Bone marrow aspirate smear · cropped around one cell — 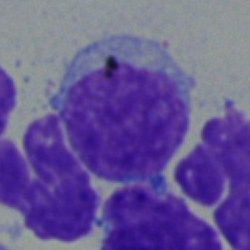Lymphocyte.